Bone marrow aspirate smear; 40× oil immersion:
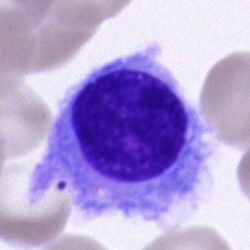 Morphology → hairy cell.